Bone marrow smear — 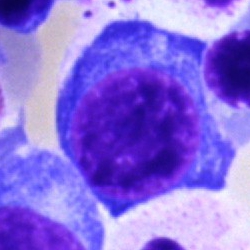Morphology → nucleated red cell.